Single-cell crop · 250×250 px · bone marrow aspirate smear: 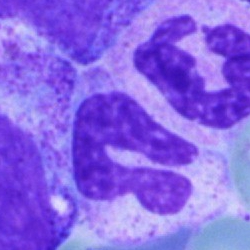This is a polymorphonuclear neutrophil.